Bone marrow aspirate smear; May-Grünwald-Giemsa stain:
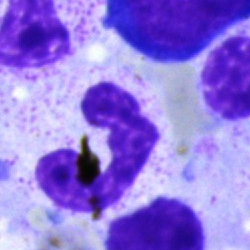

{"cell_type": "neutrophil (segmented)"}